40× objective, oil immersion; bone marrow smear: 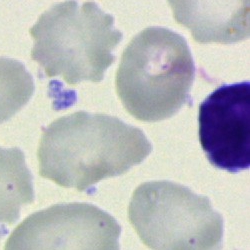 Morphology — unidentifiable cell.